Bone marrow aspirate smear — 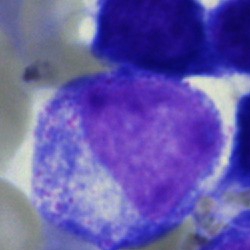Specimen: bone marrow smear.
Cell: pronormoblast.
Lineage: erythroid.